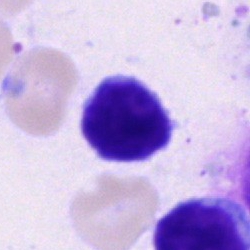
Bone marrow aspirate smear, cell at the center — lymphocyte.